Bone marrow aspirate smear; cropped around one cell: 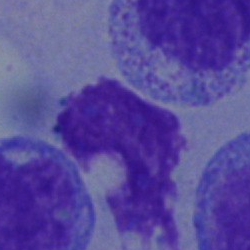

{"cell_type": "artifact"}